Single-cell crop. Bone marrow aspirate smear — 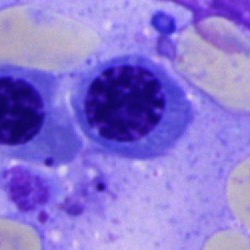
Q: Identify the cell.
A: It is an erythroblast.